Bone marrow smear:
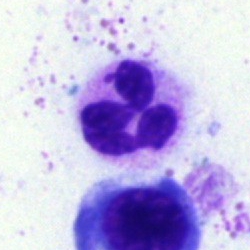The cell shown is a neutrophil (segmented).